Bone marrow aspirate smear; Pappenheim-stained.
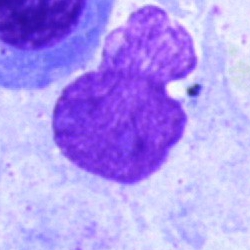 Morphological class = artefact.